Bone marrow aspirate smear — 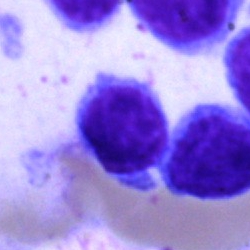Q: What cell is this?
A: This is a lymphocyte.